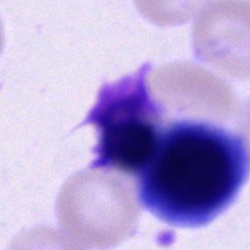Showing an unidentifiable cell.